Bone marrow aspirate smear — 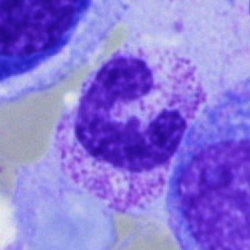
The cell shown is a neutrophil (segmented).